Bone marrow aspirate smear
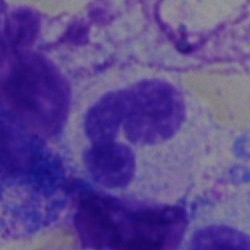Specimen: bone marrow aspirate smear.
Cell type: segmented neutrophil.